MGG-stained. Field centered on one cell. Bone marrow smear:
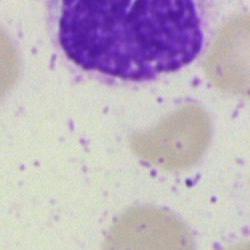Classification = artifact.